Cell of interest centered in the field. Bone marrow aspirate smear. Pappenheim-stained: 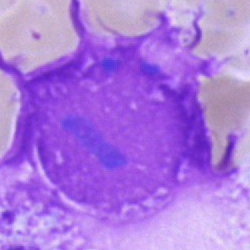

An artifact.